Bone marrow smear.
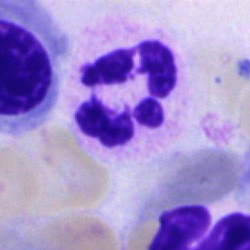
Specimen: bone marrow aspirate smear.
Classification: segmented neutrophil.